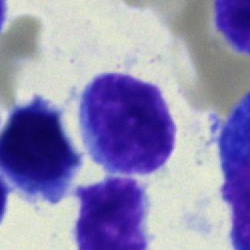Cell: lymphocyte.